Peripheral blood smear — 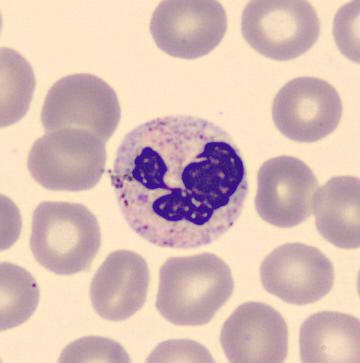{"cell_type": "neutrophil (segmented)"}